Bone marrow aspirate smear.
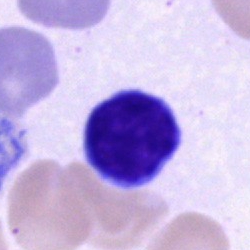
The cell shown is a lymphocyte.